Bone marrow aspirate smear · 40× oil immersion · 250×250 px
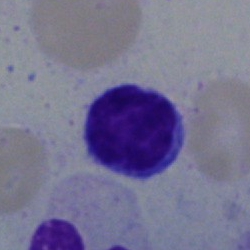 Classification: lymphocyte.